Bone marrow smear: 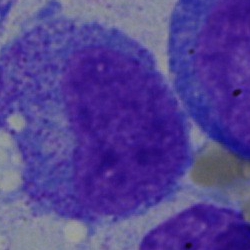
Specimen: bone marrow smear.
Cell: promyelocyte.
Lineage: myeloid.